Bone marrow smear — 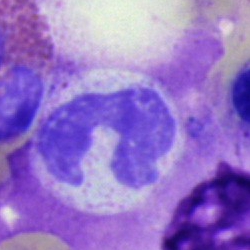 Showing a polymorphonuclear neutrophil.